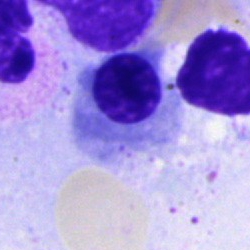 Specimen: bone marrow aspirate smear.
Cell type: erythroblast.
Lineage: erythroid.